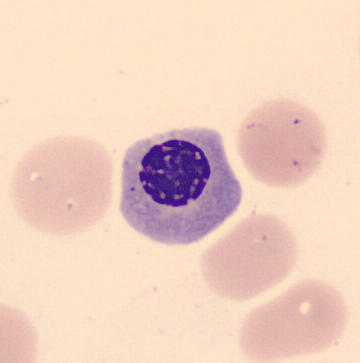
Q: What is the morphological classification of this cell?
A: Normoblast.